Bone marrow smear.
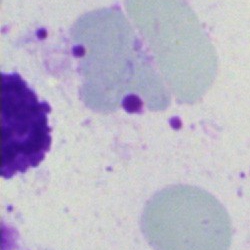
Q: What is shown here?
A: It is an artifact.